Bone marrow smear.
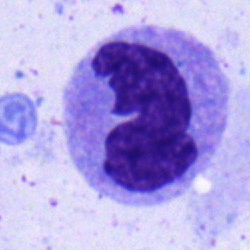Showing a monocyte.